Bone marrow aspirate smear: 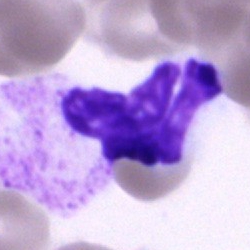Q: What is the morphological classification of this cell?
A: A polymorphonuclear neutrophil.